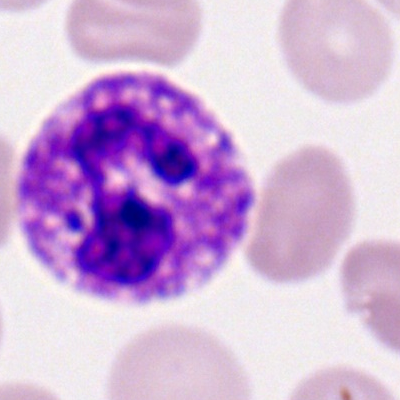Morphological class = neutrophil (segmented).